Peripheral blood film: 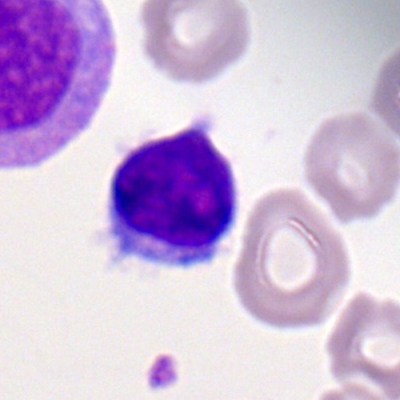Morphology consistent with a typical lymphocyte.